Bone marrow smear: 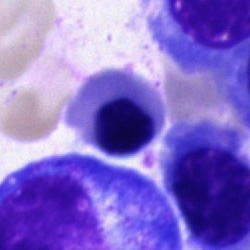

Impression → normoblast.